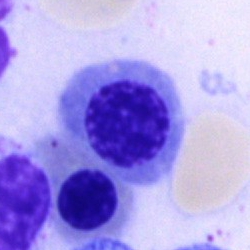Morphology → nucleated red cell.